Bone marrow aspirate smear
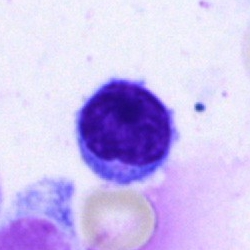
A lymphocyte.